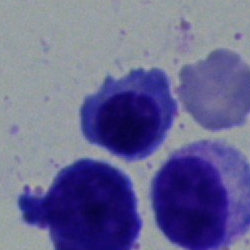
Cell — nucleated red blood cell.